Pappenheim-stained; bone marrow smear
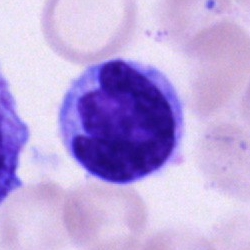
{"cell_type": "monocyte", "lineage": "myeloid"}